40× objective, oil immersion; 250×250 px; bone marrow smear:
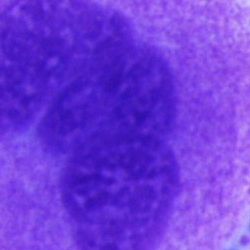Morphology consistent with an artefact.